250×250 px; bone marrow smear — 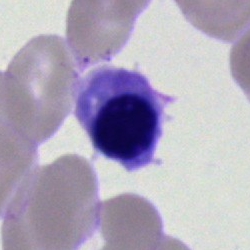
Morphological class — normoblast.